Peripheral blood film
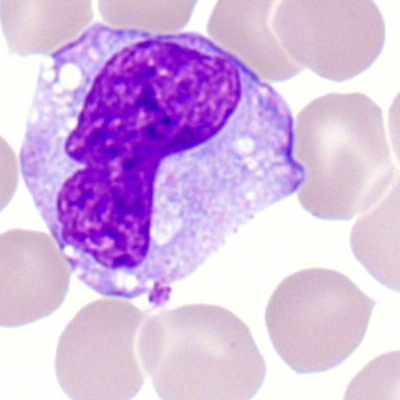Monocyte.